Single-cell crop · bone marrow smear — 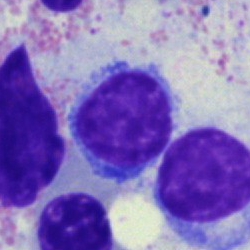
Q: What cell is this?
A: It is a lymphocyte.